250×250. Bone marrow smear.
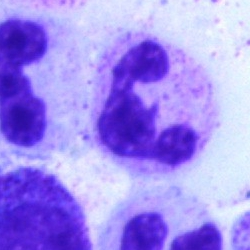
Q: What is the morphological classification of this cell?
A: Segmented neutrophil.